Bone marrow smear — 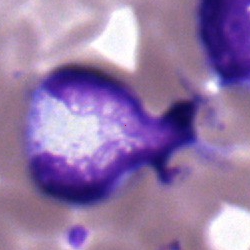
The cell shown is a segmented neutrophil.